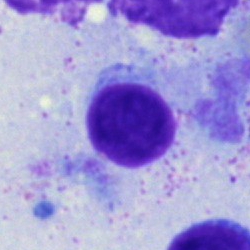 Q: Which cell type is shown here?
A: It is a lymphocyte.